Bone marrow smear
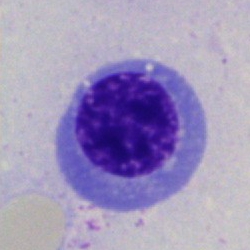
The cell is nucleated red blood cell.